Bone marrow aspirate smear:
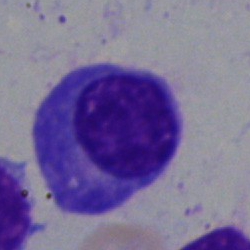 The classification is plasmacyte.